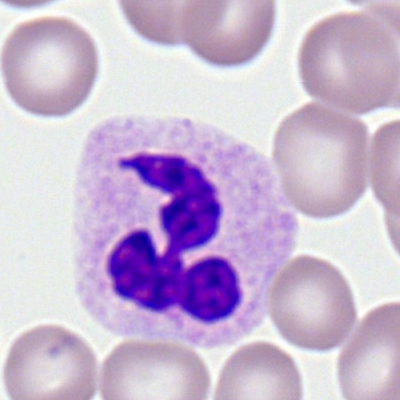 Classification — segmented neutrophil.